Bone marrow smear. May-Grünwald-Giemsa stain.
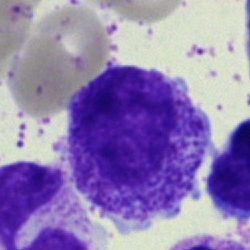
Morphology → myelocyte.